Bone marrow smear.
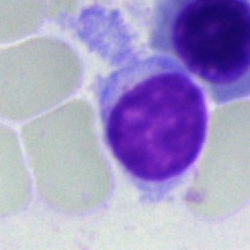

This is a lymphocyte.